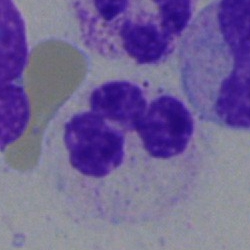 {"cell_type": "segmented neutrophil"}